Bone marrow smear: 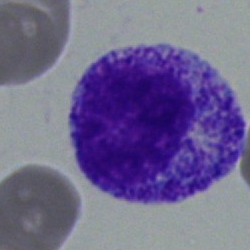Showing a myelocyte.